Bone marrow aspirate smear.
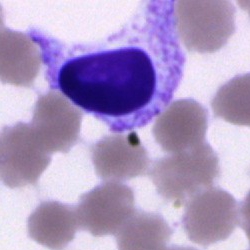

Classification — artifact.